Bone marrow aspirate smear: 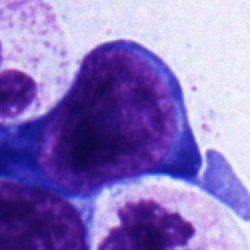 Q: Identify the cell.
A: It is a proerythroblast.